Bone marrow smear
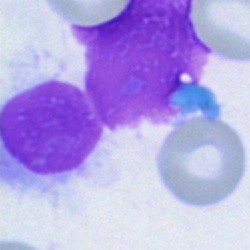 Specimen: bone marrow aspirate smear.
Cell type: artefact.